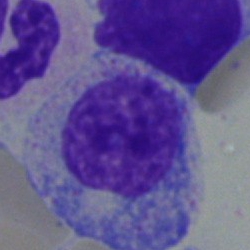 Specimen: bone marrow aspirate smear.
Cell type: myelocyte.
Lineage: myeloid.